Bone marrow smear: 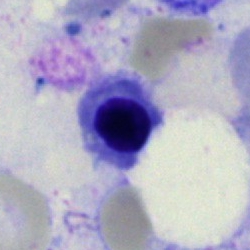 Impression → nucleated red blood cell.